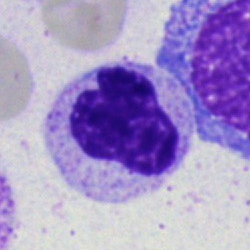

Showing a band-form neutrophil.